Bone marrow aspirate smear
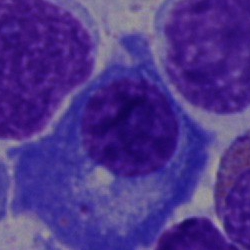
Specimen: bone marrow aspirate smear.
Cell type: plasma cell.
Lineage: lymphoid.